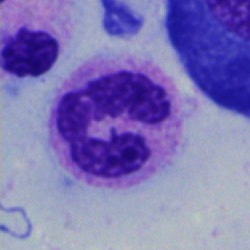This is a segmented neutrophil.